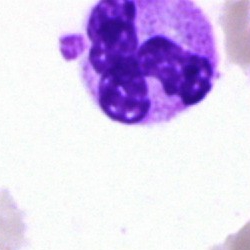
The cell shown is a polymorphonuclear neutrophil.